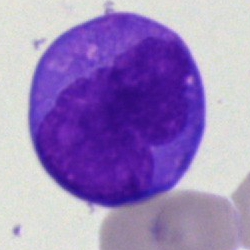

Morphological class = blast.